Bone marrow aspirate smear:
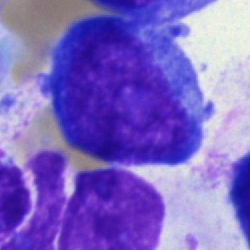

Q: What type of cell is this?
A: Blast cell.